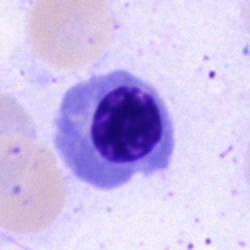Q: Which cell type is shown here?
A: It is an erythroblast.